Image size 250×250 · bone marrow aspirate smear · brightfield microscopy, 40× oil immersion:
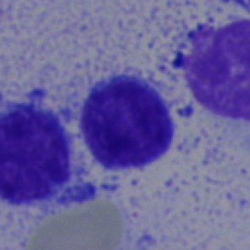 {"cell_type": "lymphocyte", "lineage": "lymphoid"}